Bone marrow smear: 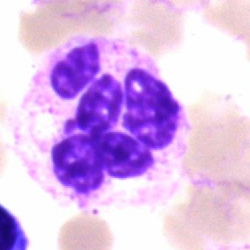
Morphology consistent with a neutrophil (segmented).